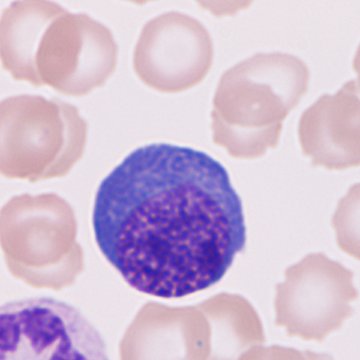
Cell type: nucleated red cell.